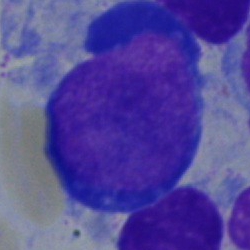
Q: Which cell type is shown here?
A: Proerythroblast.